Bone marrow aspirate smear.
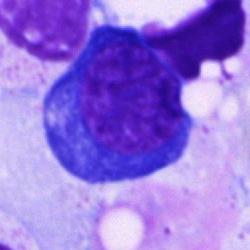Q: What is shown here?
A: Erythroblast.